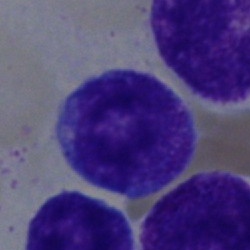

Morphology → promyelocyte.